Bone marrow aspirate smear · 250 by 250 pixels.
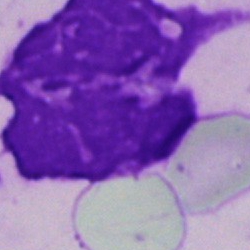

An artifact.